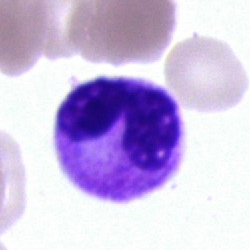 Specimen: bone marrow aspirate smear.
Morphological class: neutrophil (segmented).